Bone marrow smear: 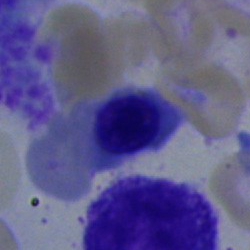Q: Identify the cell.
A: A normoblast.